Image size 250×250. Bone marrow smear — 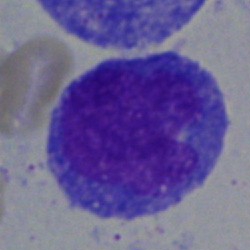
Monocyte.